Field centered on one cell. Bone marrow aspirate smear
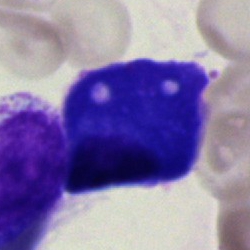Q: What cell is this?
A: A plasma cell.